Bone marrow smear — 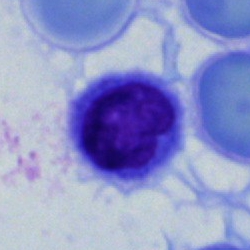Specimen: bone marrow aspirate smear.
Cell type: hairy cell.
Lineage: lymphoid.